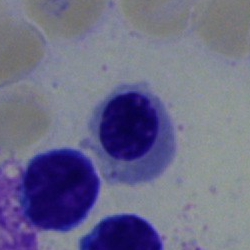
The morphological class is normoblast.